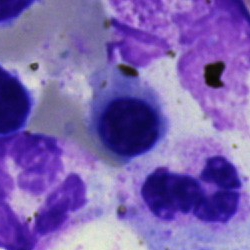Bone marrow aspirate smear, cell at the center — erythroblast.